Brightfield, 40× oil-immersion objective · Pappenheim-stained · bone marrow aspirate smear
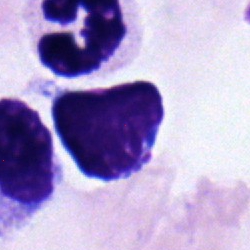 Specimen: bone marrow aspirate smear.
Classification: lymphocyte.